Bone marrow aspirate smear · May-Grünwald-Giemsa stain: 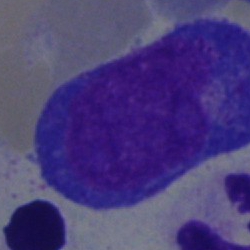 A pronormoblast.